Peripheral blood film.
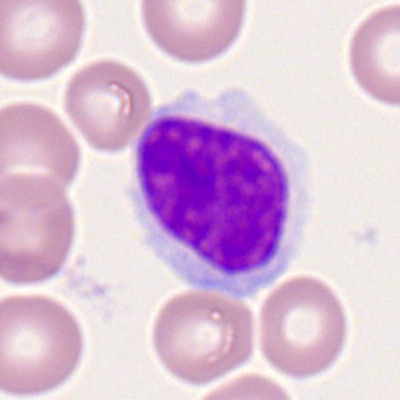

Specimen: peripheral blood smear.
Morphological class: lymphocyte.
Lineage: lymphoid.